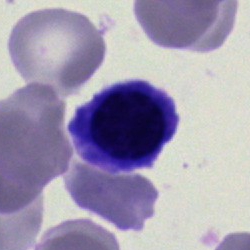 Impression → nucleated red cell.